Bone marrow aspirate smear.
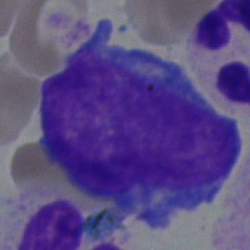{"cell_type": "blast"}